250×250 px · bone marrow smear: 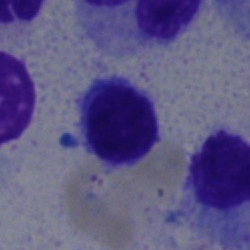

Cell — lymphocyte.